250 by 250 pixels; bone marrow smear:
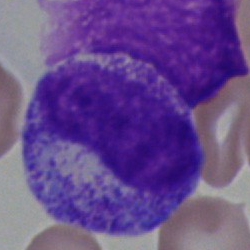
Q: What type of cell is this?
A: Metamyelocyte.